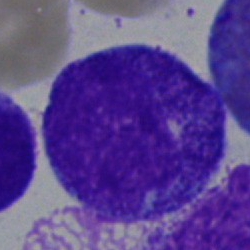
Classification = promyelocyte.